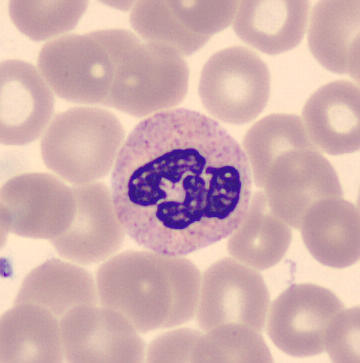

Preparation: Peripheral blood film.
Classification = polymorphonuclear neutrophil.